Bone marrow smear. May-Grünwald-Giemsa/Pappenheim stain: 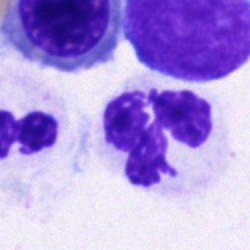
The cell shown is a polymorphonuclear neutrophil.